Peripheral blood smear: 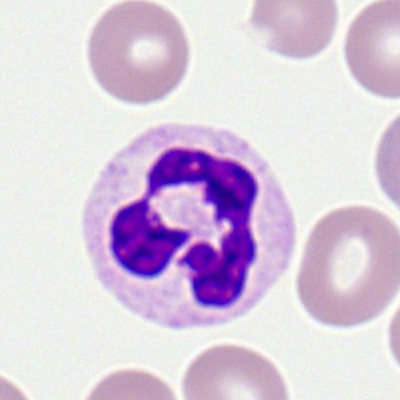 Impression → neutrophil (segmented).